Bone marrow aspirate smear — 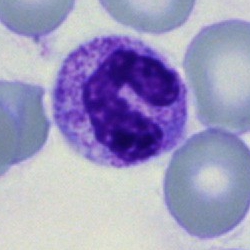The cell is polymorphonuclear neutrophil.